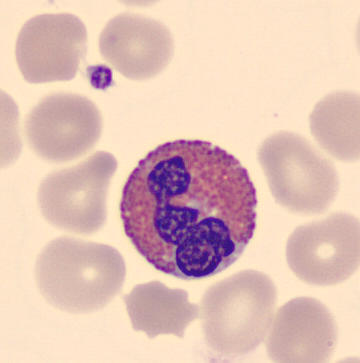

Classification = eosinophil.